Bone marrow smear.
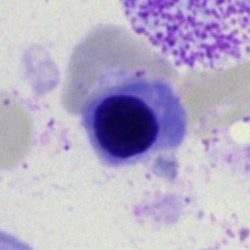

Q: What cell is this?
A: Erythroblast.